Peripheral blood smear. 100× objective, oil immersion
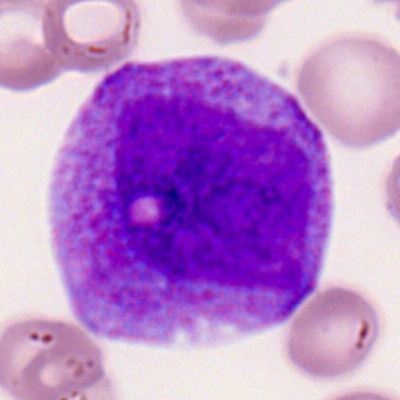

This is a progranulocyte.